Bone marrow smear · May-Grünwald-Giemsa/Pappenheim stain · cropped around one cell — 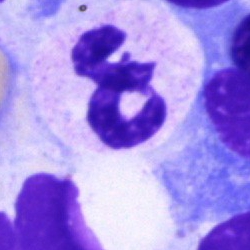

Morphological class: neutrophil (segmented).